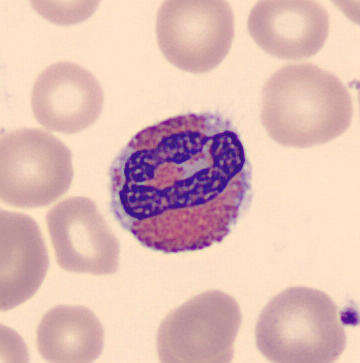

The cell shown is an eosinophilic granulocyte.
CellaVision DM96; peripheral blood film.